Bone marrow smear.
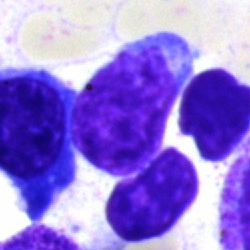

Morphological class: lymphocyte.